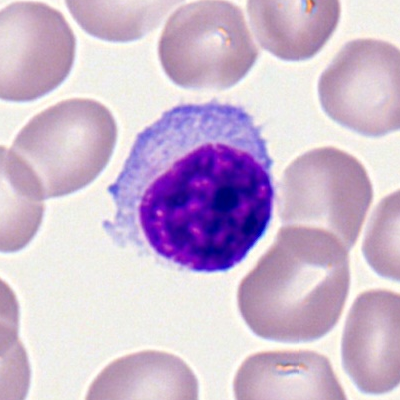Classification = lymphocyte.